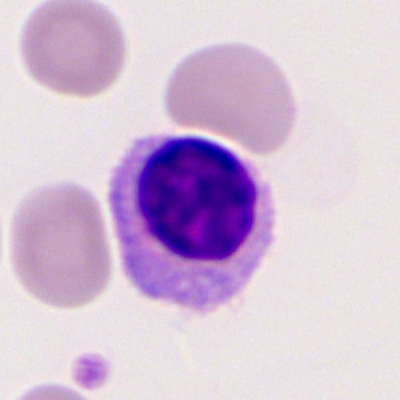
Q: What is the morphological classification of this cell?
A: Typical lymphocyte.